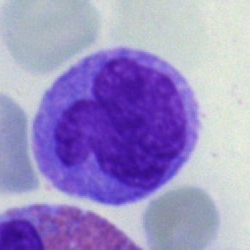
Bone marrow smear showing a monocyte.